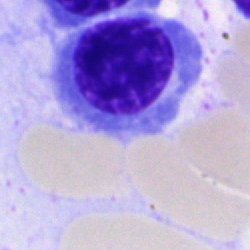 Q: Which cell type is shown here?
A: Nucleated red blood cell.